Bone marrow aspirate smear — 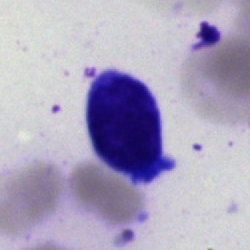

Impression — lymphocyte.